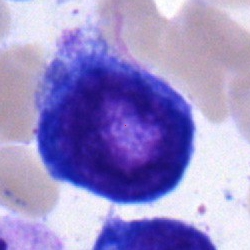
A blast on a bone marrow smear.